Bone marrow smear · single-cell crop.
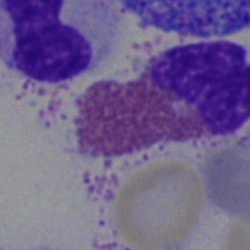Cell = eosinophil.